250×250 px. Bone marrow aspirate smear. 40× objective, oil immersion
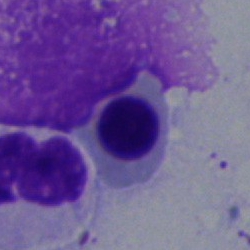 Nucleated red cell.